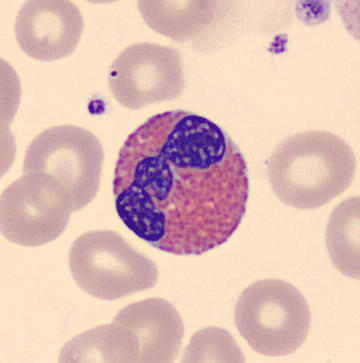MGG-stained; peripheral blood film.
This is an eosinophilic granulocyte.